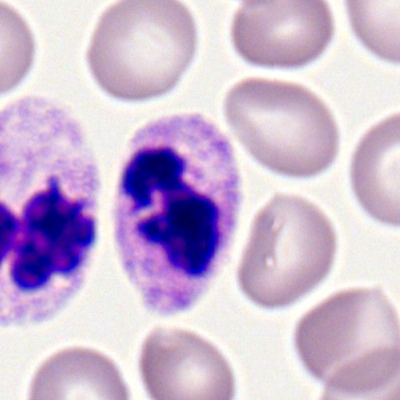
Specimen: peripheral blood film.
Cell: segmented neutrophil.